Bone marrow aspirate smear.
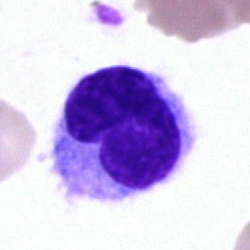Q: Identify the cell.
A: A hairy cell.